Bone marrow smear
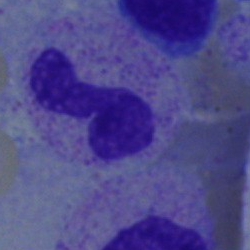
Q: What is shown here?
A: It is a band neutrophil.